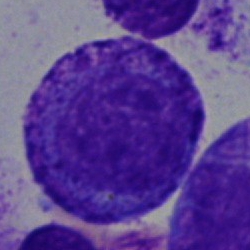The morphological class is promyelocyte.